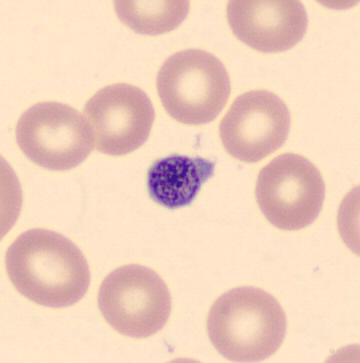

Acquisition: Peripheral blood film. This is a thrombocyte.